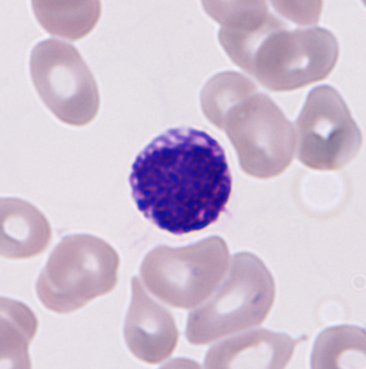Specimen: peripheral blood film.
Cell: basophil.
Lineage: myeloid.